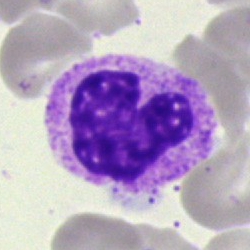
This is a band neutrophil.